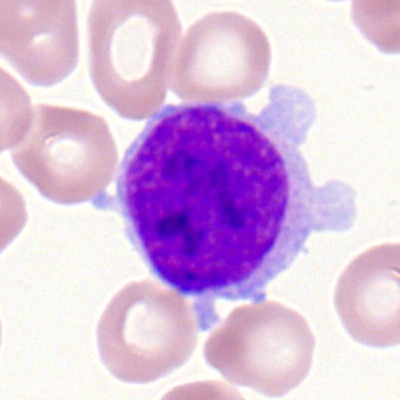Morphology consistent with a typical lymphocyte.